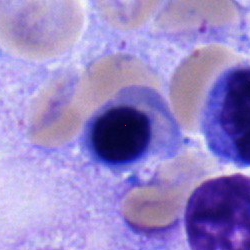
Cell at the center identified as a band neutrophil.